Bone marrow smear. Cropped around one cell. Brightfield microscopy, 40× oil immersion.
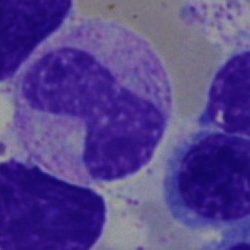 The cell shown is a band neutrophil.